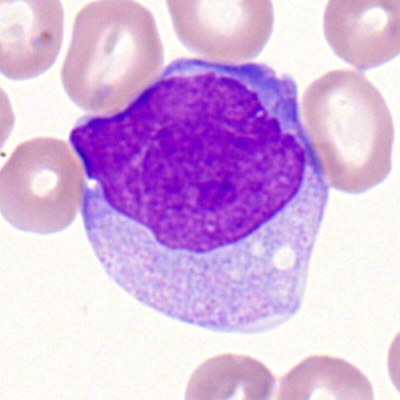

The morphological class is monocyte.